Cell of interest centered in the field; 40× objective, oil immersion; bone marrow aspirate smear.
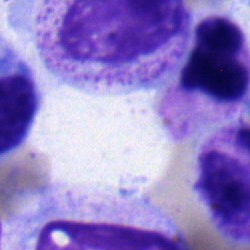 Classification: metamyelocyte.